Bone marrow aspirate smear · brightfield, 40× oil-immersion objective: 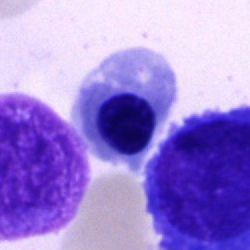

Q: What type of cell is this?
A: This is a normoblast.